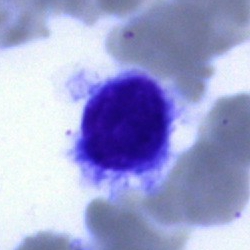Cell type: lymphocyte.